250 by 250 pixels. Pappenheim-stained. Bone marrow aspirate smear: 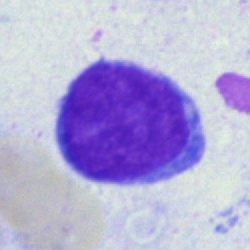
Q: What type of cell is this?
A: This is a blast.